Bone marrow aspirate smear
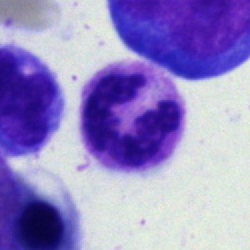 The morphological class is segmented neutrophil.